Bone marrow smear.
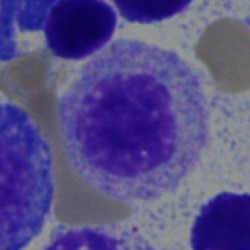 Q: What is the morphological classification of this cell?
A: It is a myelocyte.